Bone marrow aspirate smear — 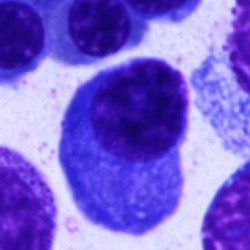The cell shown is a plasmacyte.